Bone marrow aspirate smear.
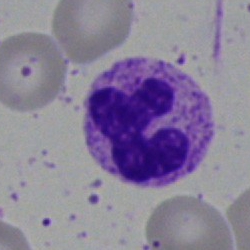
Morphology consistent with a polymorphonuclear neutrophil.